Bone marrow smear
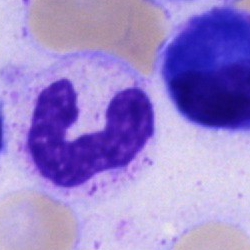 Q: What is shown here?
A: It is a band-form neutrophil.